Bone marrow smear — 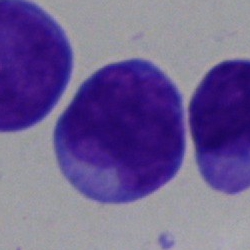

Morphological class = blast.